Bone marrow aspirate smear — 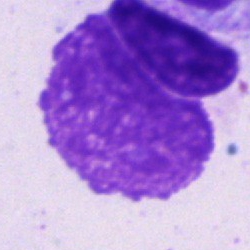
Cell at the center identified as an artifact.